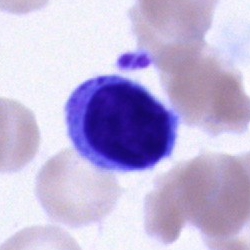

Classification: lymphocyte.